Bone marrow smear — 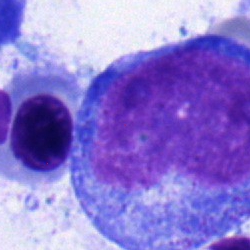
A blast cell.